Bone marrow aspirate smear: 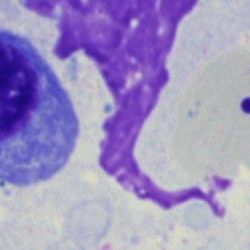Showing an artefact.